Romanowsky-type stain; peripheral blood smear: 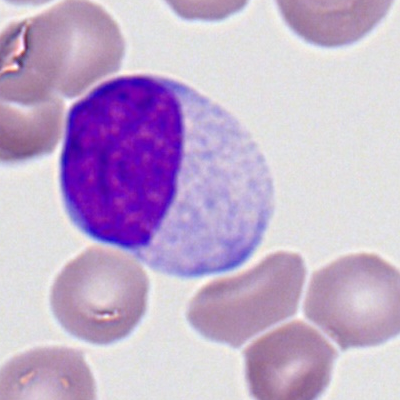
Morphology → myeloid blast.